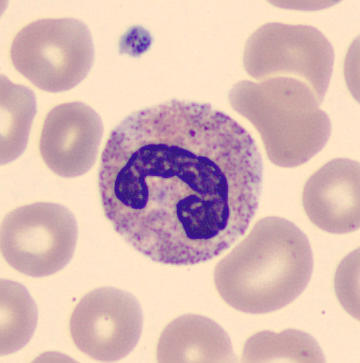The cell shown is a polymorphonuclear neutrophil.